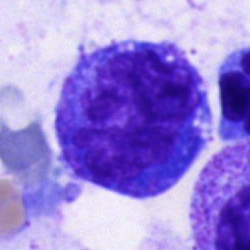Q: What is shown here?
A: A monocyte.